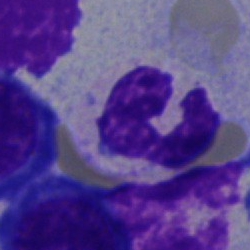A segmented neutrophil.